Bone marrow aspirate smear · 250×250
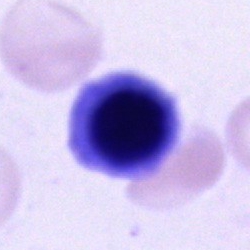 Specimen: bone marrow smear.
Cell type: unidentifiable cell.